250×250 px. Bone marrow aspirate smear: 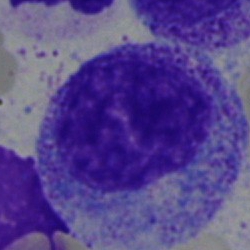
The cell shown is a progranulocyte.